Bone marrow aspirate smear:
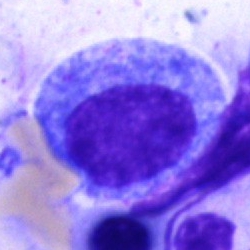

Q: What cell is this?
A: Progranulocyte.